Brightfield microscopy, 40× oil immersion. Bone marrow aspirate smear — 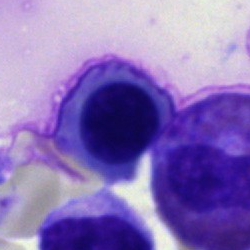
Morphology consistent with a nucleated red cell.